Bone marrow aspirate smear: 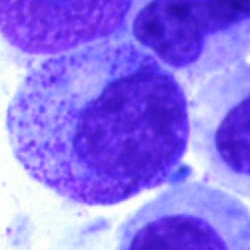
Classification — myelocyte.